Brightfield microscopy, 40× oil immersion; image size 250×250; bone marrow aspirate smear:
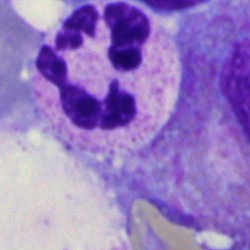 Cell type = polymorphonuclear neutrophil.